Brightfield microscopy, 40× oil immersion. 250×250 px. Bone marrow aspirate smear
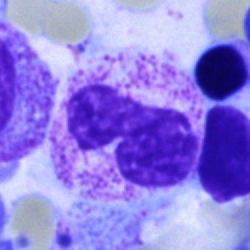Impression → polymorphonuclear neutrophil.